Field centered on one cell · brightfield microscopy, 40× oil immersion · bone marrow aspirate smear
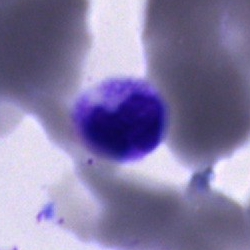
Q: What is the morphological classification of this cell?
A: Segmented neutrophil.